Bone marrow aspirate smear · brightfield, 40× oil-immersion objective:
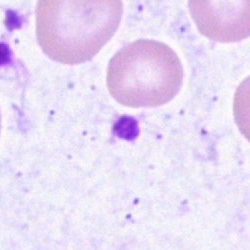
The cell shown is an artifact.